Single-cell crop; MGG stain; peripheral blood film:
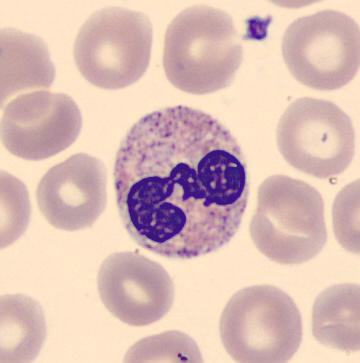Morphological class: neutrophil (segmented).